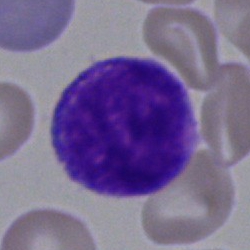
Specimen: bone marrow smear.
Cell: blast cell.